Bone marrow aspirate smear — 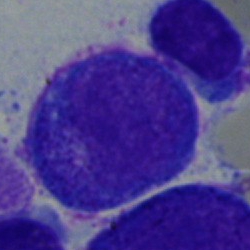 Classification: promyelocyte.